Bone marrow aspirate smear — 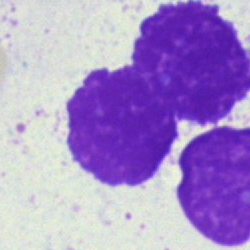

Specimen: bone marrow smear.
Cell type: artefact.